Bone marrow aspirate smear.
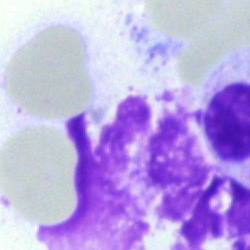

Morphological class = artefact.